Cropped around one cell. Bone marrow aspirate smear — 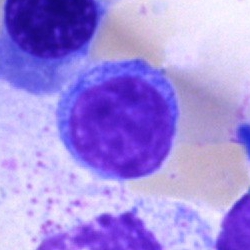

Specimen: bone marrow smear.
Morphological class: lymphocyte.
Lineage: lymphoid.